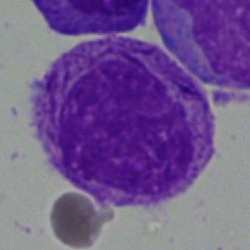
Q: What cell is this?
A: A cell with bundled Auer rods.